40× oil immersion. Bone marrow smear — 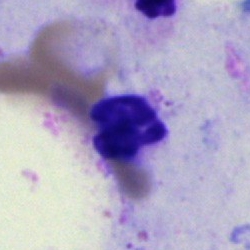Q: What is shown here?
A: It is an artifact.